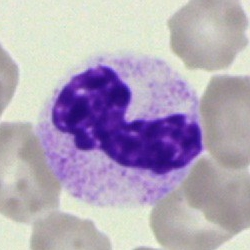{"cell_type": "polymorphonuclear neutrophil", "lineage": "myeloid"}